Bone marrow aspirate smear:
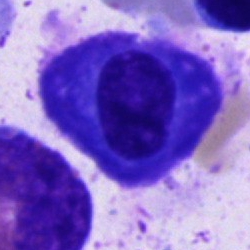
Q: What is the morphological classification of this cell?
A: This is a plasma cell.